Peripheral blood film.
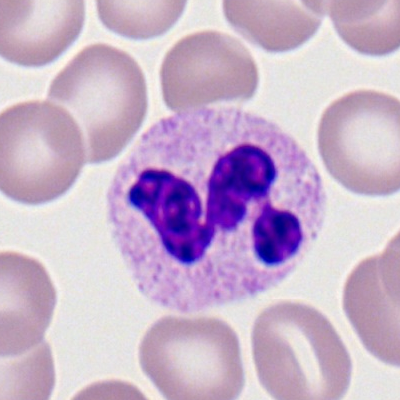

The classification is segmented neutrophil.